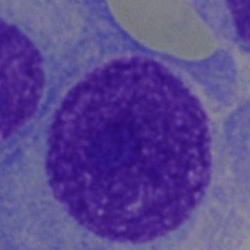
Morphological class = plasma cell.